Bone marrow smear:
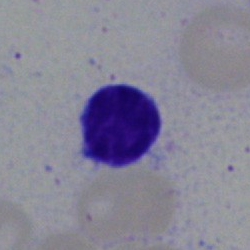
Showing a lymphocyte.